Bone marrow smear.
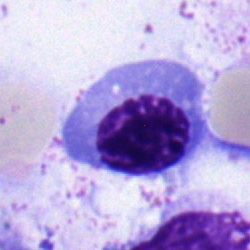
Showing a nucleated red cell.